Bone marrow smear; 40× oil immersion — 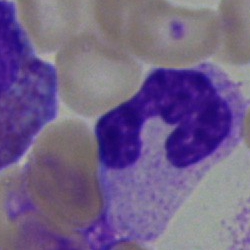

Band-form neutrophil.